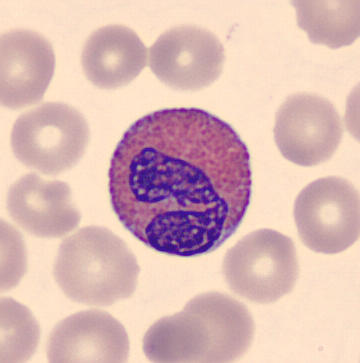
Specimen: peripheral blood film.
Cell type: eosinophil.
Lineage: myeloid.